250×250; bone marrow aspirate smear; May-Grünwald-Giemsa stain: 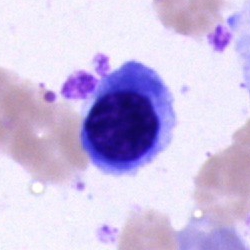

Specimen: bone marrow smear.
Cell type: erythroblast.
Lineage: erythroid.